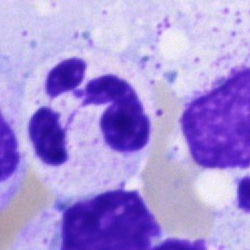 {"cell_type": "neutrophil (segmented)"}